Bone marrow smear: 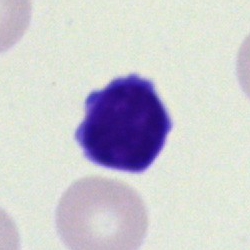
Cell at the center identified as a lymphocyte.